Bone marrow smear:
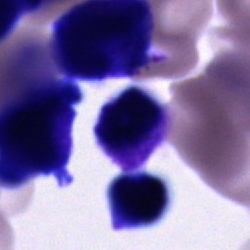

This is an unidentifiable cell.